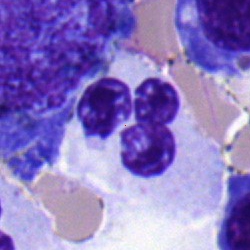

Cell type = polymorphonuclear neutrophil.